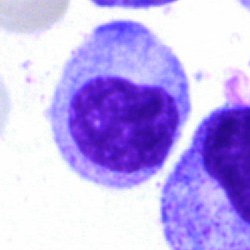 Cell type: progranulocyte.